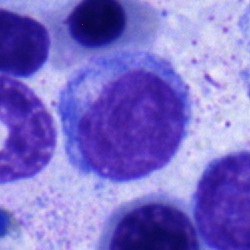 Morphological class — lymphocyte.